Bone marrow smear.
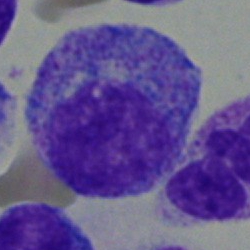

Q: Which cell type is shown here?
A: It is a myelocyte.